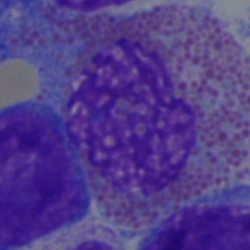
Classification — eosinophil.